Bone marrow smear
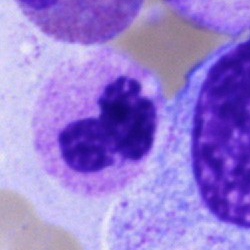Specimen: bone marrow aspirate smear.
Cell type: neutrophil (segmented).
Lineage: myeloid.